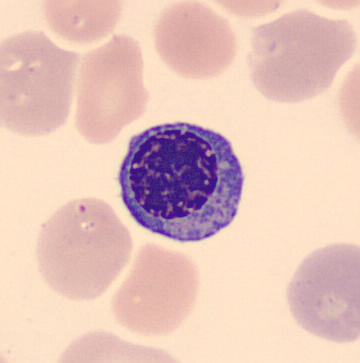
Morphological class — nucleated red blood cell. Preparation: Peripheral blood film · image size 360×363.